Bone marrow smear.
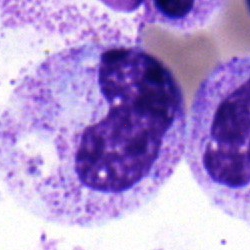Showing a stab cell.